40× objective, oil immersion · bone marrow smear — 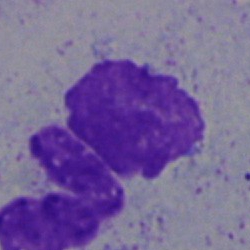

Classification = artifact.